Bone marrow smear.
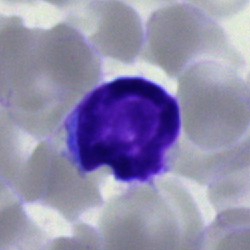
Q: Identify the cell.
A: A lymphocyte.